Bone marrow aspirate smear; 250×250 px
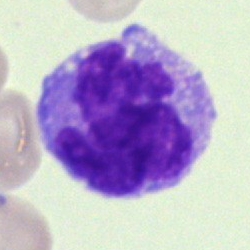
The classification is monocyte.